Bone marrow smear. May-Grünwald-Giemsa stain. 40× oil immersion: 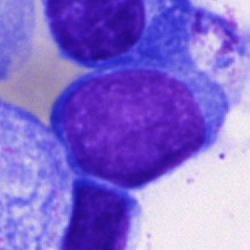

Cell type = blast.